Bone marrow aspirate smear: 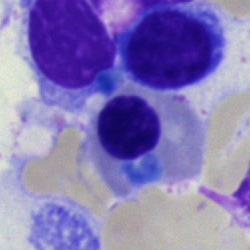

Q: Which cell type is shown here?
A: An erythroblast.